Bone marrow smear — 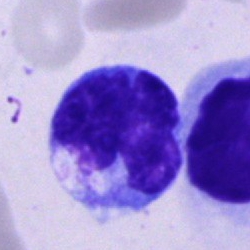

Morphological class: monocyte.